Bone marrow aspirate smear.
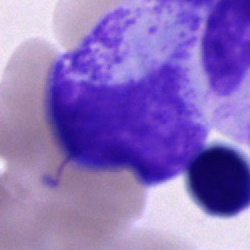Q: What type of cell is this?
A: This is a promyelocyte.